Pappenheim-stained; bone marrow aspirate smear; single-cell crop
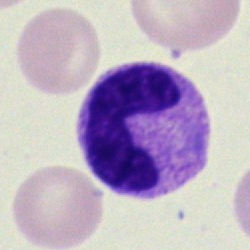 Cell at the center identified as a band-form neutrophil.